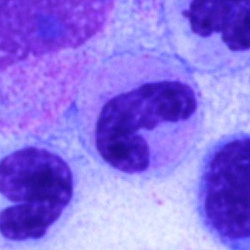
Cell: segmented neutrophil.